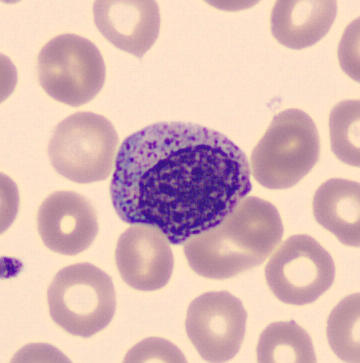 Myelocyte.
Peripheral blood smear · May Grünwald-Giemsa stain · CellaVision DM96.